Bone marrow smear: 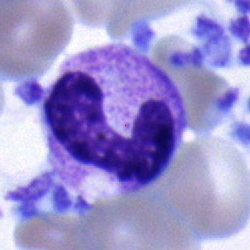

{"cell_type": "stab cell"}